Bone marrow smear
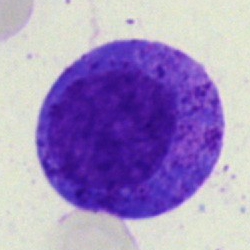
The cell shown is a promyelocyte.